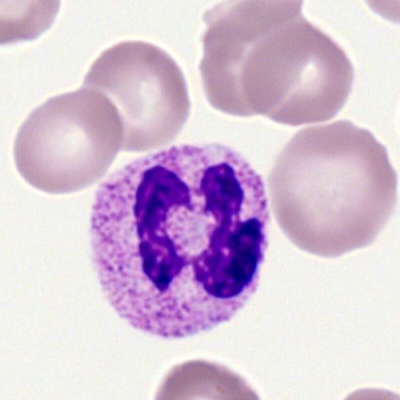

Cell: segmented neutrophil.